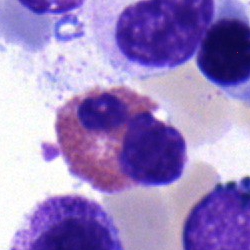 {"cell_type": "normoblast"}